Bone marrow aspirate smear:
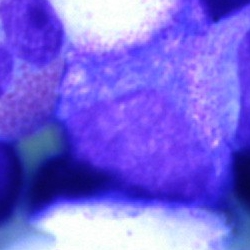 Morphology — progranulocyte.